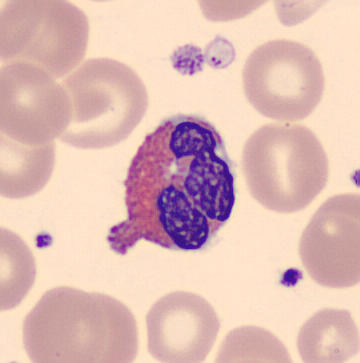
Peripheral blood film.

The cell shown is an eosinophil.